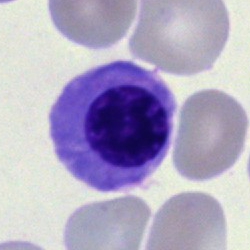

Cell type = normoblast.